Bone marrow aspirate smear · cropped around one cell:
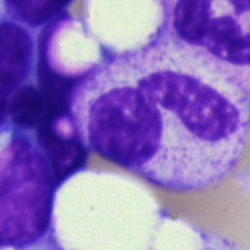
The cell is segmented neutrophil.